Brightfield, 40× oil-immersion objective. Bone marrow smear — 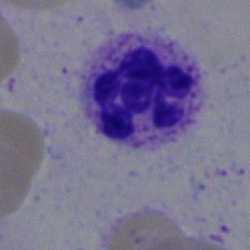Q: What cell is this?
A: This is a segmented neutrophil.